Bone marrow smear: 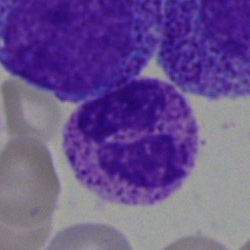 Q: What is the morphological classification of this cell?
A: A segmented neutrophil.